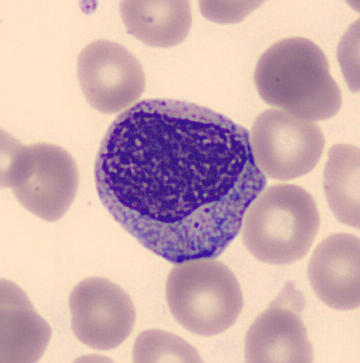Showing a progranulocyte.

Preparation: MGG stain · peripheral blood film.